Bone marrow smear.
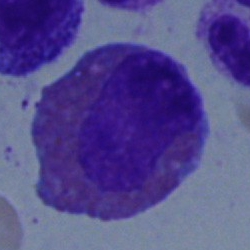

Q: Identify the cell.
A: It is an eosinophil.